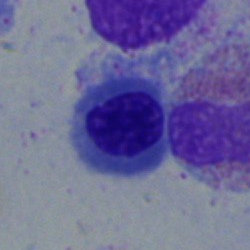
Bone marrow aspirate smear, cell at the center — nucleated red cell.